40× oil immersion; bone marrow aspirate smear: 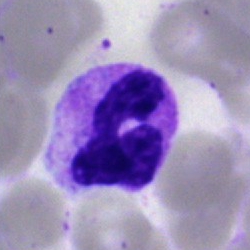
Morphology → polymorphonuclear neutrophil.